Bone marrow aspirate smear. 250×250 px
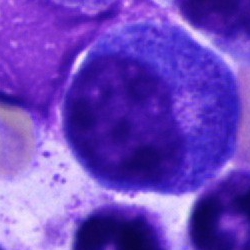Showing a progranulocyte.